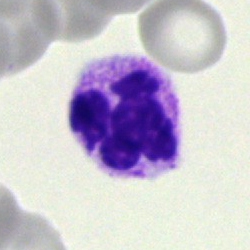Bone marrow smear showing a polymorphonuclear neutrophil.